Bone marrow aspirate smear: 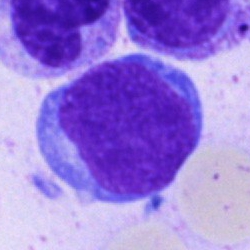

This is a blast cell.